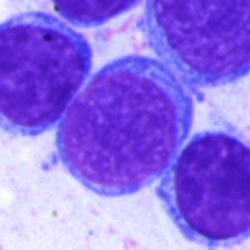 Classification = lymphocyte.